Image size 250×250 · single-cell crop · bone marrow smear.
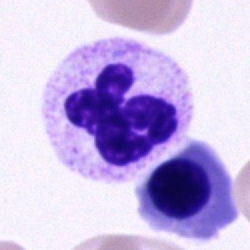 Q: Which cell type is shown here?
A: This is a polymorphonuclear neutrophil.